Bone marrow smear: 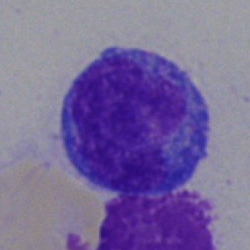 Q: Which cell type is shown here?
A: A progranulocyte.